Bone marrow smear.
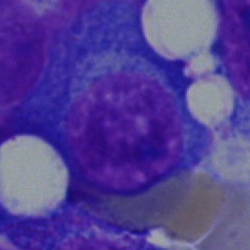
A plasma cell.